Field centered on one cell. Bone marrow smear
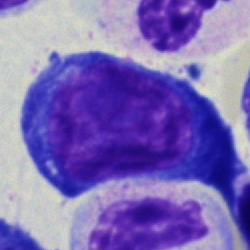

Specimen: bone marrow smear.
Classification: proerythroblast.